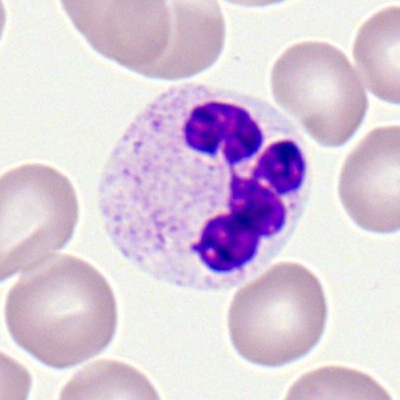 {"cell_type": "polymorphonuclear neutrophil"}